Bone marrow aspirate smear. Field centered on one cell. 250 by 250 pixels
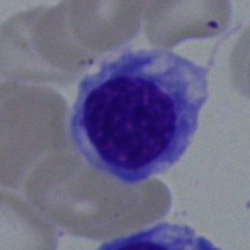

Q: Identify the cell.
A: An erythroblast.